Bone marrow smear
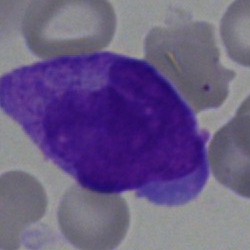

A blast cell.